CellaVision DM96; peripheral blood smear: 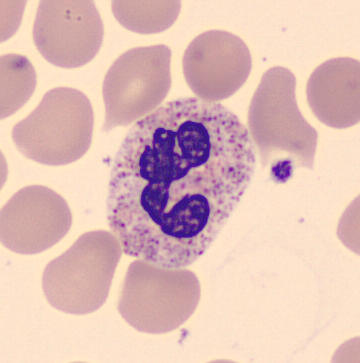

Q: What is the morphological classification of this cell?
A: A polymorphonuclear neutrophil.